Brightfield microscopy, 40× oil immersion. Image size 250×250. Bone marrow aspirate smear.
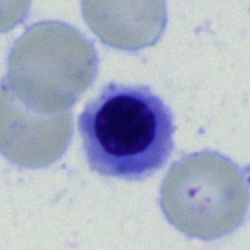Normoblast.